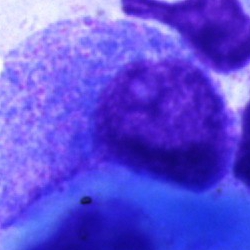
Promyelocyte.